Bone marrow smear · May-Grünwald-Giemsa stain
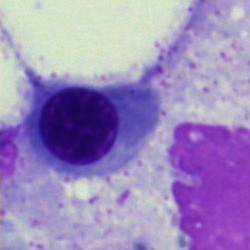The cell type is nucleated red cell.